Bone marrow smear
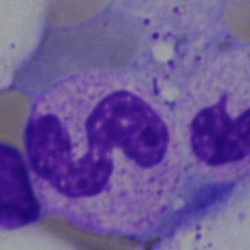 Cell — polymorphonuclear neutrophil.